Bone marrow aspirate smear
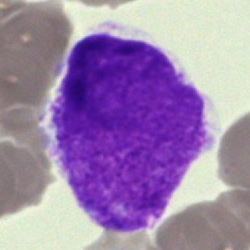 A blast.